Bone marrow aspirate smear · brightfield microscopy, 40× oil immersion — 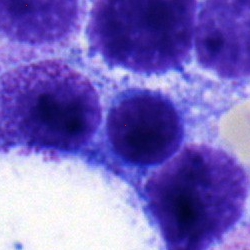Q: What is shown here?
A: This is a lymphocyte.